Peripheral blood film:
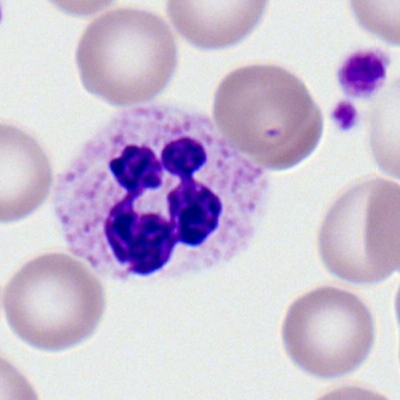 The cell type is polymorphonuclear neutrophil.